Bone marrow aspirate smear. May-Grünwald-Giemsa/Pappenheim stain. Field centered on one cell — 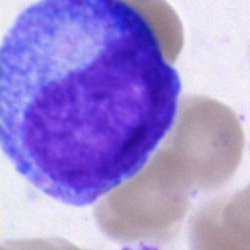
Specimen: bone marrow smear.
Cell: promyelocyte.